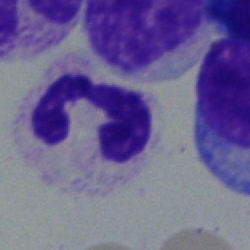Q: What is shown here?
A: It is a polymorphonuclear neutrophil.